Bone marrow aspirate smear: 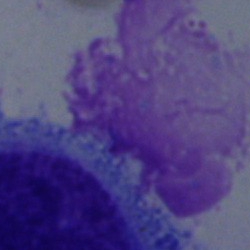
Classification — artifact.